Bone marrow smear — 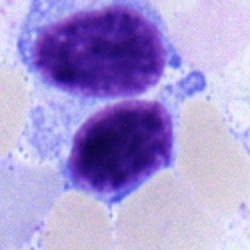Impression → lymphocyte.